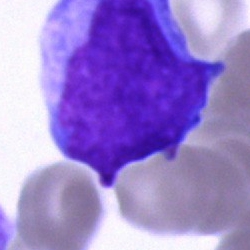Impression — blast.